Bone marrow smear — 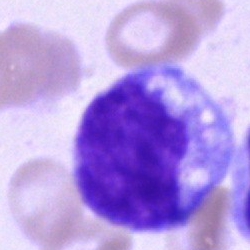This is a monocyte.